Image size 250×250; bone marrow aspirate smear
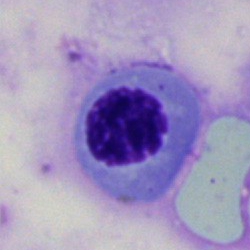A nucleated red cell.